Bone marrow smear. 40× objective, oil immersion:
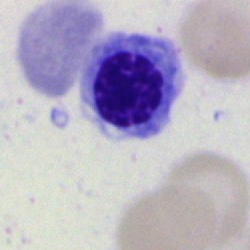
Q: What cell is this?
A: A normoblast.